Bone marrow aspirate smear: 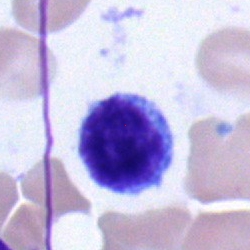

The morphological class is lymphocyte.